Bone marrow aspirate smear
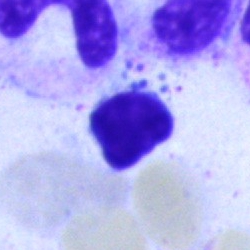

A lymphocyte.